Cell of interest centered in the field. Bone marrow smear: 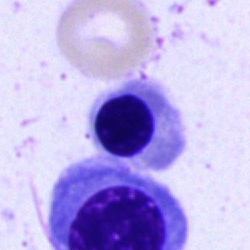A nucleated red blood cell.